May-Grünwald-Giemsa/Pappenheim stain; bone marrow aspirate smear: 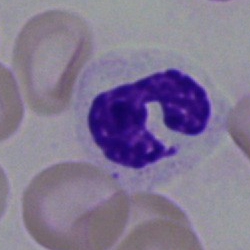 Impression — polymorphonuclear neutrophil.